Bone marrow aspirate smear: 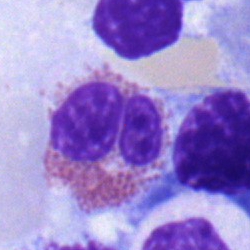

Q: What is the morphological classification of this cell?
A: This is an eosinophilic granulocyte.